Bone marrow smear · brightfield microscopy, 40× oil immersion.
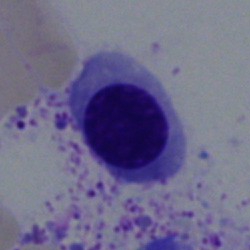
Impression → erythroblast.